40× objective, oil immersion. Bone marrow aspirate smear — 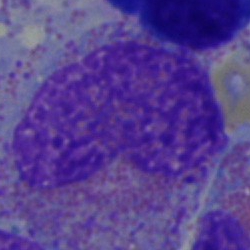Specimen: bone marrow aspirate smear.
Cell: eosinophilic granulocyte.